Bone marrow aspirate smear; brightfield microscopy, 40× oil immersion:
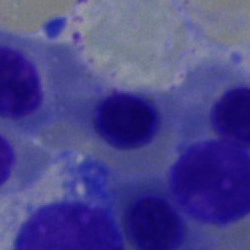
This is an erythroblast.